Peripheral blood smear:
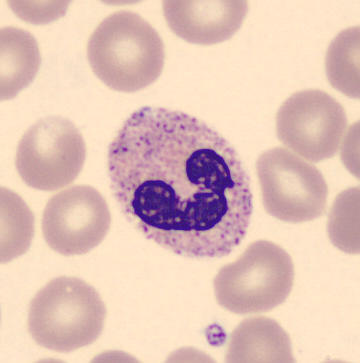{"cell_type": "neutrophil (segmented)", "lineage": "myeloid"}